Bone marrow smear; 250 by 250 pixels:
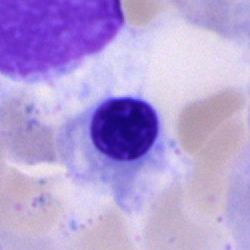
Morphological class = normoblast.